Bone marrow smear. Cell of interest centered in the field. 250×250 px: 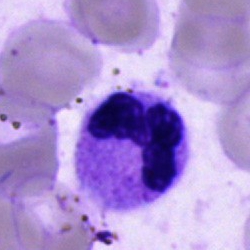 The cell type is segmented neutrophil.